Bone marrow smear:
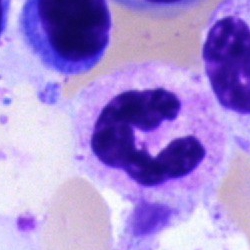

Classification = segmented neutrophil.